Bone marrow smear. Field centered on one cell. Image size 250×250:
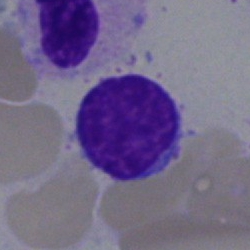
Q: What type of cell is this?
A: This is a lymphocyte.